Bone marrow aspirate smear; 250 by 250 pixels.
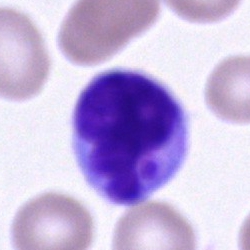Morphology — unidentifiable cell.